Peripheral blood film.
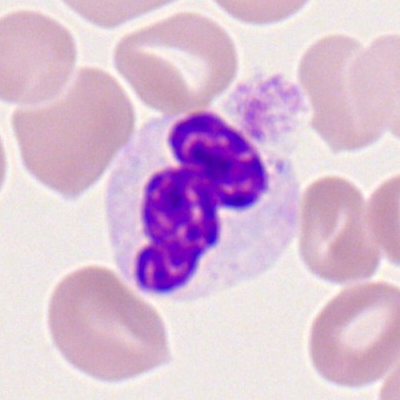

Showing a segmented neutrophil.